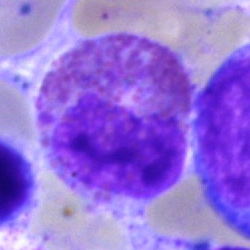

Q: What type of cell is this?
A: It is an eosinophilic granulocyte.